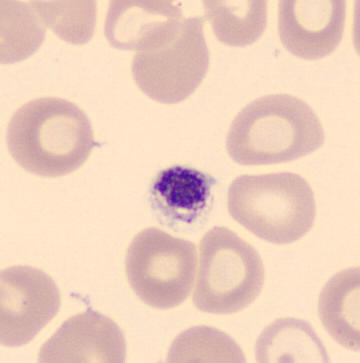
A thrombocyte.

Automated cell imaging (CellaVision DM96); MGG stain; peripheral blood smear.